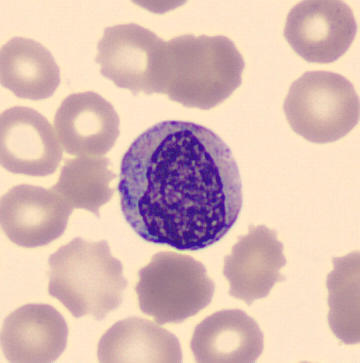

Specimen: peripheral blood smear.
Cell: myelocyte.
Lineage: myeloid.